Bone marrow aspirate smear; brightfield microscopy, 40× oil immersion — 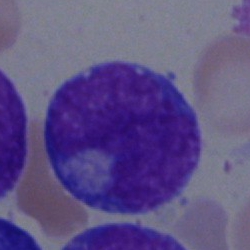
Showing an unidentifiable cell.